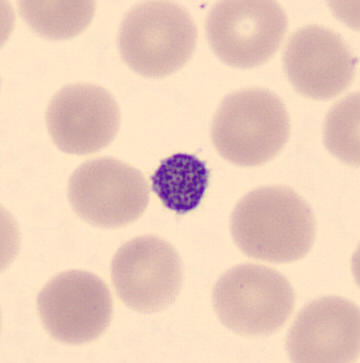Acquisition: 360×363. Peripheral blood smear. This is a thrombocyte.